Bone marrow smear; brightfield, 40× oil-immersion objective; Pappenheim-stained — 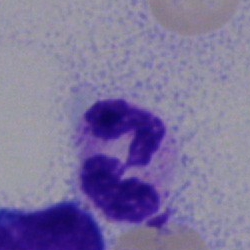 Morphology consistent with a polymorphonuclear neutrophil.